MGG-stained; bone marrow smear
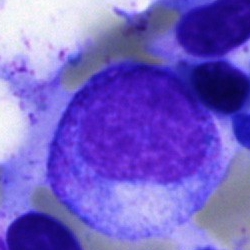 A progranulocyte.